Image size 250×250 · bone marrow smear · MGG-stained: 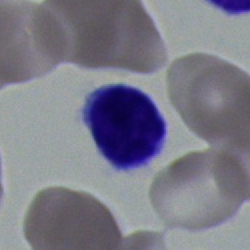

Q: Identify the cell.
A: Lymphocyte.